Romanowsky stain; peripheral blood film — 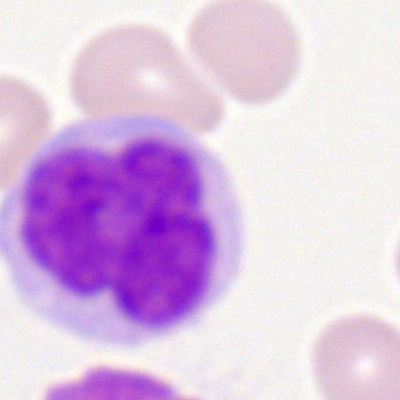
Cell type — monocyte.